Bone marrow smear. 40× oil immersion.
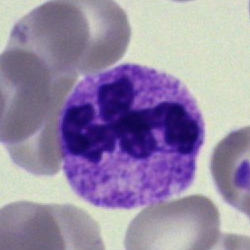 Classification: polymorphonuclear neutrophil.